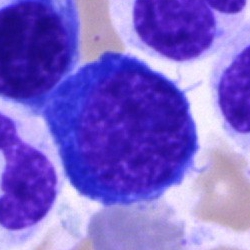
Morphology — nucleated red cell.